Brightfield, 40× oil-immersion objective; bone marrow aspirate smear.
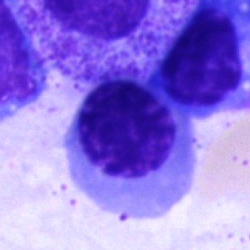

Q: Which cell type is shown here?
A: It is a nucleated red cell.